Romanowsky-stained; peripheral blood smear; M8 digital microscope (Precipoint), 100× oil immersion:
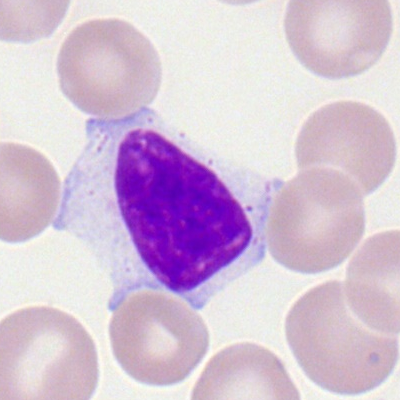A lymphocyte.